250 by 250 pixels · bone marrow aspirate smear · brightfield, 40× oil-immersion objective — 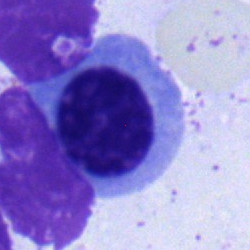
Nucleated red cell.